Bone marrow aspirate smear: 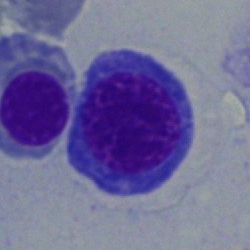 The cell shown is a normoblast.